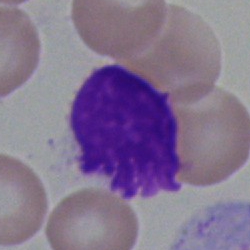 The cell is artifact.